Bone marrow smear.
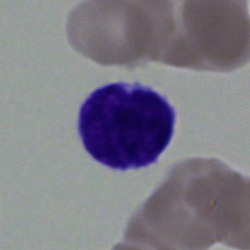 Q: What cell is this?
A: This is a lymphocyte.